40× oil immersion; bone marrow aspirate smear — 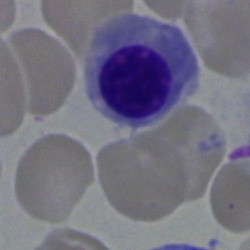
Classification = nucleated red cell.